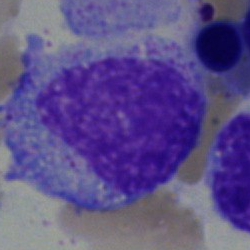Morphology — myelocyte.